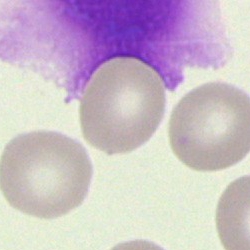
Single-cell crop from a bone marrow smear: artefact.